Bone marrow smear. Brightfield, 40× oil-immersion objective. MGG-stained: 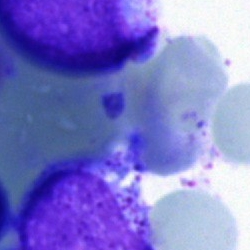
Q: What is shown here?
A: This is an artefact.